Bone marrow smear:
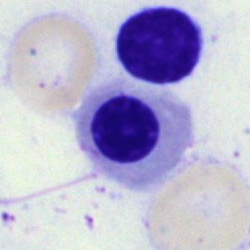
Showing an erythroblast.